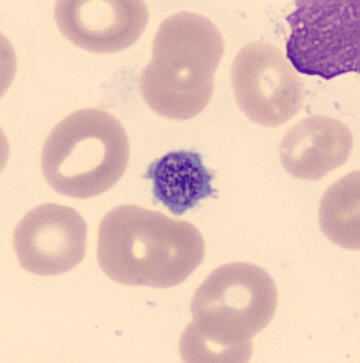 Preparation: MGG stain. Peripheral blood film.
Morphology — platelet.